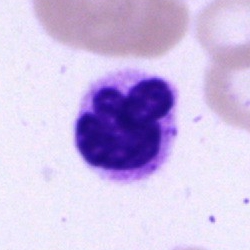This is a polymorphonuclear neutrophil.